Bone marrow aspirate smear
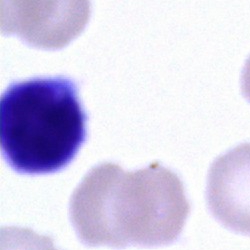

Cell type — lymphocyte.